250×250 · bone marrow smear.
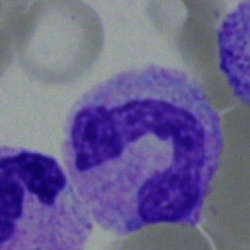
The cell shown is a band-form neutrophil.